Brightfield microscopy, 40× oil immersion. Bone marrow aspirate smear — 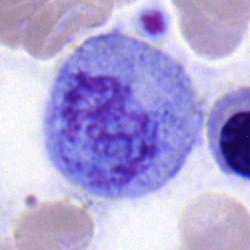

{"cell_type": "myelocyte", "lineage": "myeloid"}